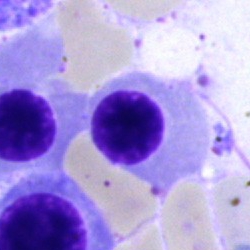Morphological class: nucleated red blood cell.